Bone marrow smear:
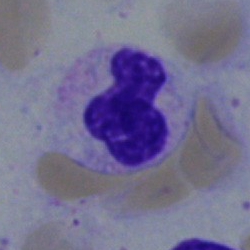 Classification — neutrophil (band).